Bone marrow aspirate smear; cropped around one cell — 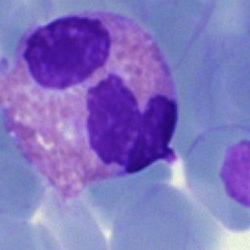
Morphology — eosinophil.